Bone marrow aspirate smear. Brightfield, 40× oil-immersion objective. Pappenheim-stained:
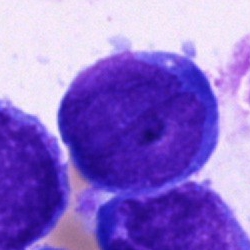

Morphology — blast.